250×250. Bone marrow aspirate smear.
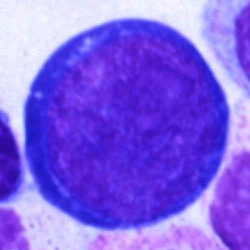

Morphology — pronormoblast.